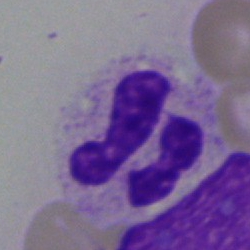
{"cell_type": "neutrophil (segmented)", "lineage": "myeloid"}